Bone marrow aspirate smear · May-Grünwald-Giemsa/Pappenheim stain.
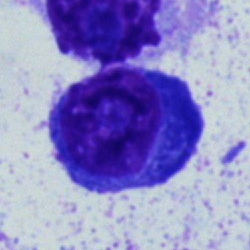{"cell_type": "plasmacyte"}